40× oil immersion · bone marrow aspirate smear · single-cell crop.
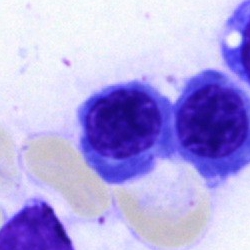
The cell type is normoblast.